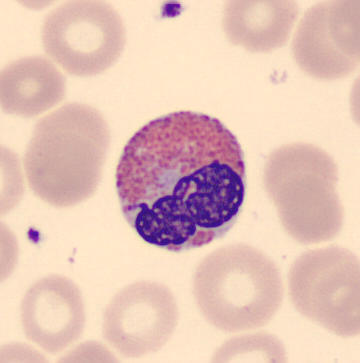

Morphology consistent with an eosinophilic granulocyte.

Image: 360×363 px · peripheral blood smear.